Peripheral blood smear.
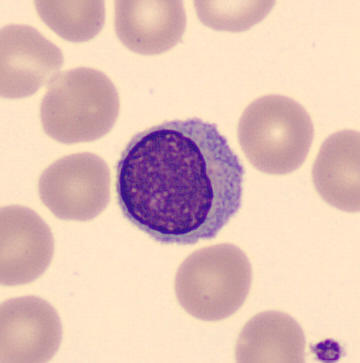Q: What is this?
A: A lymphocyte.